Bone marrow smear; May-Grünwald-Giemsa/Pappenheim stain
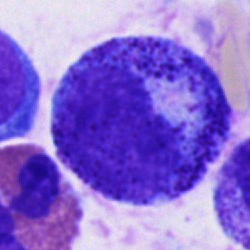 Cell = promyelocyte.